Bone marrow smear — 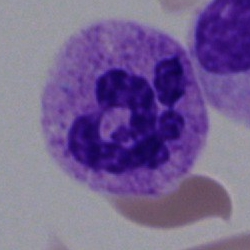 Cell = neutrophil (segmented).